May-Grünwald-Giemsa stain · bone marrow smear: 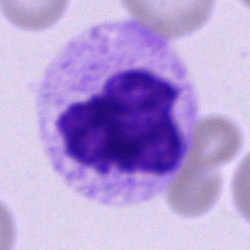
Cell type: polymorphonuclear neutrophil.